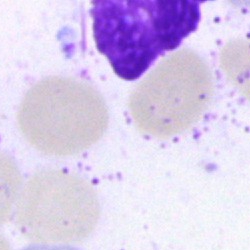Bone marrow aspirate smear, cell at the center — artefact.